Bone marrow smear: 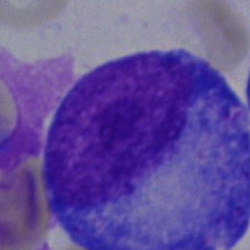

Promyelocyte.